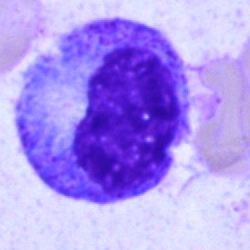

Cell — progranulocyte.